Bone marrow smear: 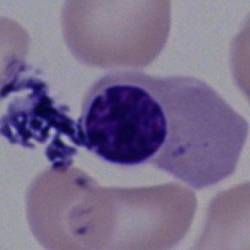 Q: Identify the cell.
A: This is an erythroblast.